Bone marrow aspirate smear · Pappenheim-stained
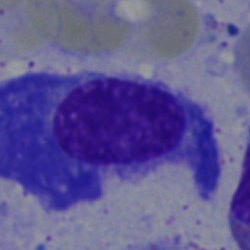Cell: plasma cell.